Bone marrow smear
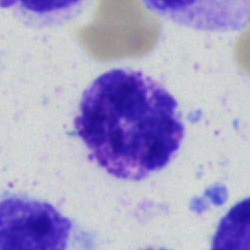 This is a basophilic granulocyte.